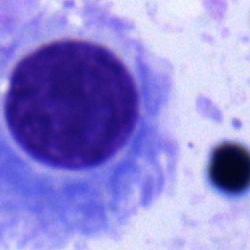

Q: Which cell type is shown here?
A: This is a plasmacyte.